Bone marrow aspirate smear; 250×250: 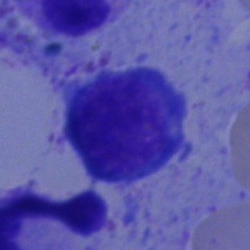
Morphological class = lymphocyte.